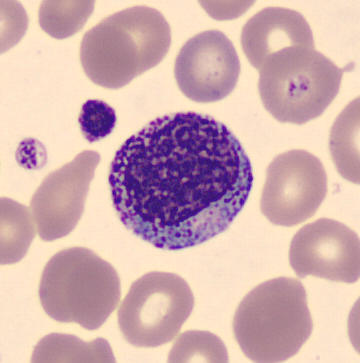

Q: What type of cell is this?
A: A myelocyte.